Peripheral blood smear.
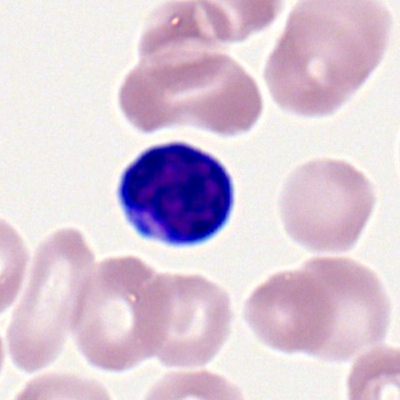
Morphology → lymphocyte.